Cropped around one cell · bone marrow smear · MGG-stained.
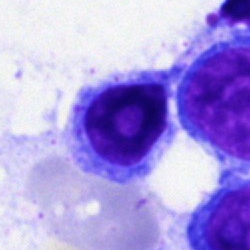
The cell is lymphocyte.